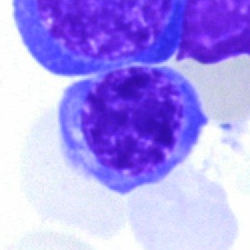
Cell at the center identified as an erythroblast.